Bone marrow aspirate smear. 250×250:
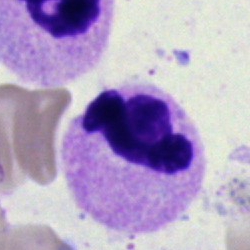Morphology consistent with a neutrophil (segmented).